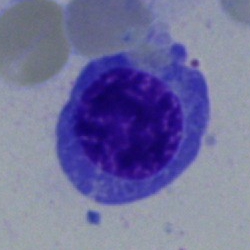 Normoblast.